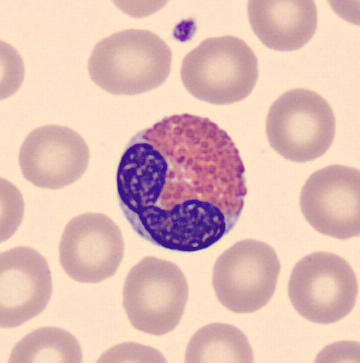Peripheral blood smear. The cell is eosinophilic granulocyte.